Bone marrow aspirate smear — 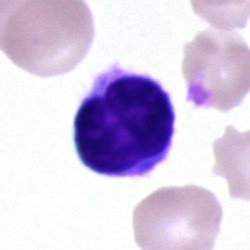 A lymphocyte.